Peripheral blood smear
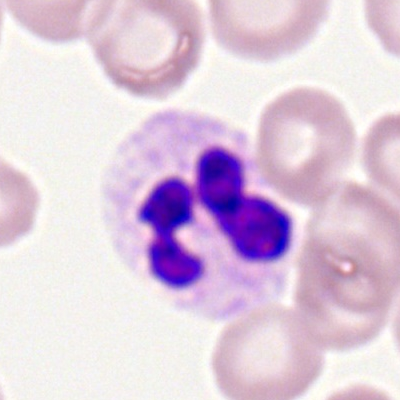 Showing a polymorphonuclear neutrophil.